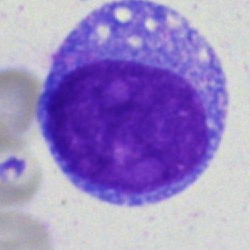

Q: What is the morphological classification of this cell?
A: This is a blast cell.